Bone marrow smear · cropped around one cell.
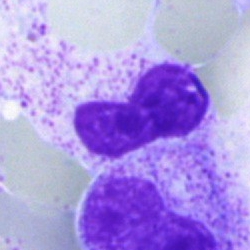Specimen: bone marrow aspirate smear.
Cell type: neutrophil (band).
Lineage: myeloid.